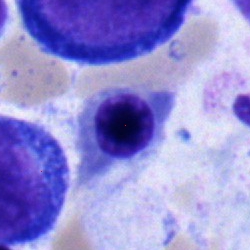

Morphology consistent with a normoblast.